250×250 · bone marrow smear:
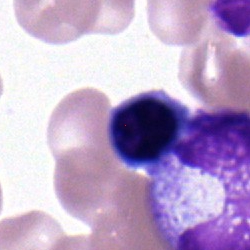 {"cell_type": "normoblast"}